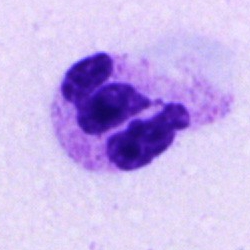 Q: Which cell type is shown here?
A: It is a segmented neutrophil.